Bone marrow smear; 250 by 250 pixels
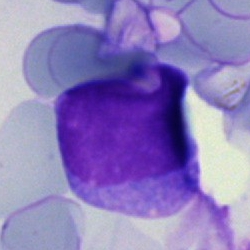Specimen: bone marrow smear.
Classification: blast.